Bone marrow aspirate smear.
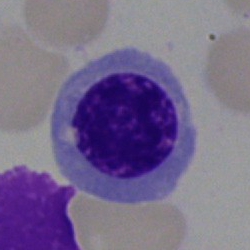The morphological class is erythroblast.